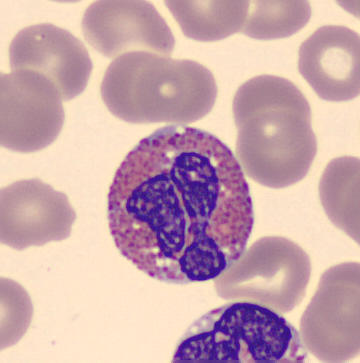
Showing an eosinophilic granulocyte.
Peripheral blood film.